Bone marrow smear:
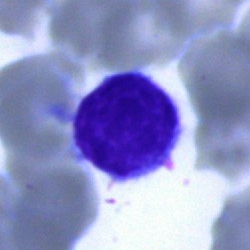Cell at the center identified as a lymphocyte.